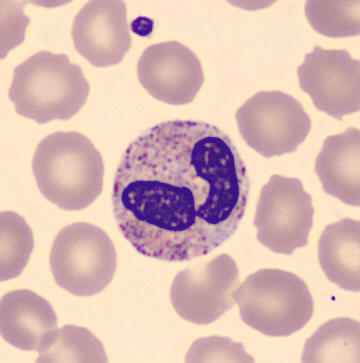
Specimen: peripheral blood smear.
Classification: neutrophil (segmented).